Cropped around one cell. Bone marrow smear — 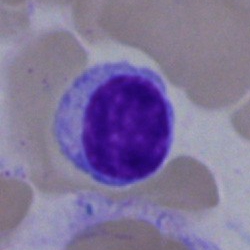The cell is lymphocyte.